Image size 250×250. 40× objective, oil immersion. Bone marrow smear
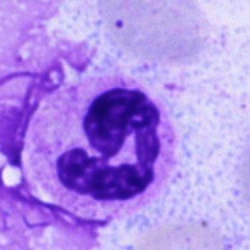

Cell at the center identified as a lymphocyte.